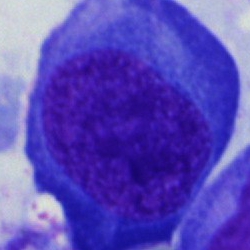 Q: Identify the cell.
A: A proerythroblast.